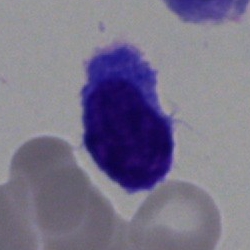
Impression → lymphocyte.